Bone marrow smear. 250×250 px.
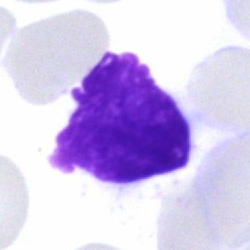
Showing a smudge cell.